Bone marrow smear · MGG-stained · single-cell crop: 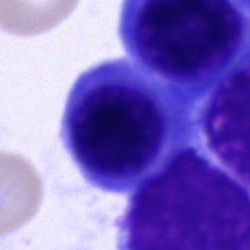

Specimen: bone marrow smear.
Cell: unidentifiable cell.